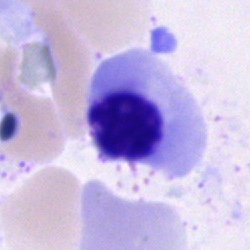 Q: Which cell type is shown here?
A: Nucleated red blood cell.